Peripheral blood smear
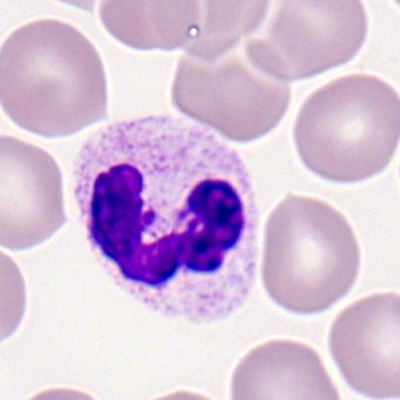Morphological class: segmented neutrophil.